Image size 250×250; bone marrow aspirate smear — 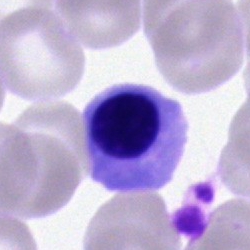 Cell type — normoblast.